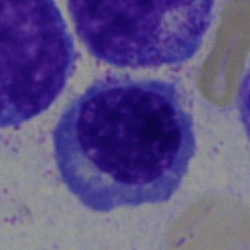Morphology — normoblast.